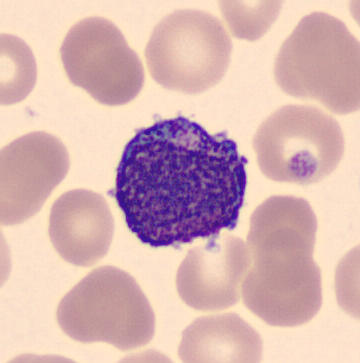

The cell shown is a progranulocyte. Preparation: Peripheral blood smear.